Brightfield microscopy, 40× oil immersion. Bone marrow smear:
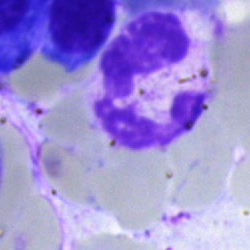

Impression — neutrophil (segmented).